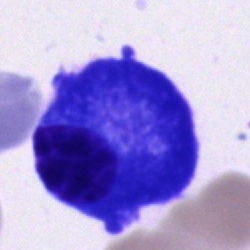
Cell type = plasmacyte.